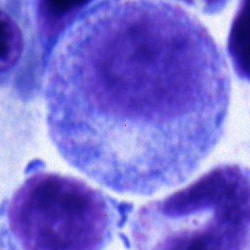
Showing a promyelocyte.